Bone marrow smear:
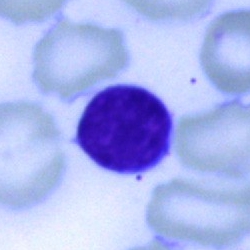
Showing a lymphocyte.